Bone marrow aspirate smear: 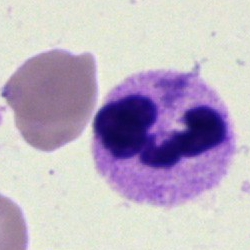Cell at the center identified as a segmented neutrophil.